Bone marrow smear
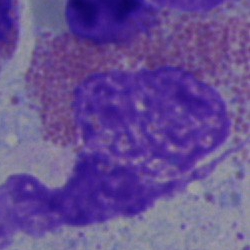 Eosinophilic granulocyte.